Bone marrow aspirate smear — 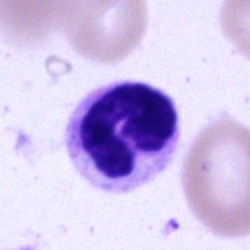
This is a polymorphonuclear neutrophil.